Pappenheim-stained. Bone marrow aspirate smear — 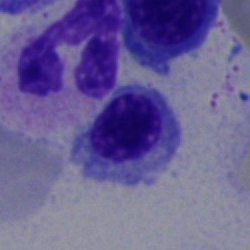

Q: What is shown here?
A: An erythroblast.